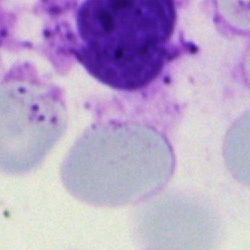 Bone marrow aspirate smear, cell at the center — artefact.